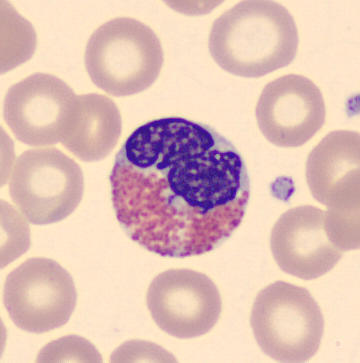 The cell type is eosinophil.